Bone marrow smear: 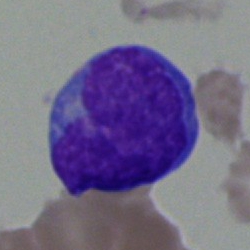
The cell shown is a blast.